Field centered on one cell · peripheral blood smear
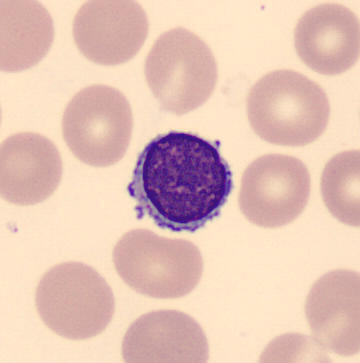
Impression — lymphocyte.